Bone marrow aspirate smear:
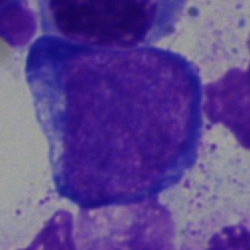
A proerythroblast.